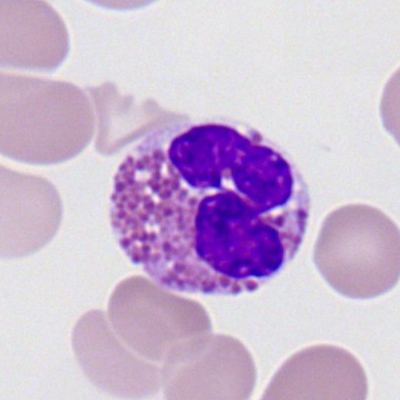Specimen: peripheral blood smear.
Cell type: eosinophil.
Lineage: myeloid.